Bone marrow smear:
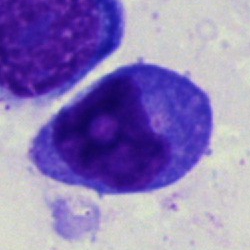
Plasmacyte.